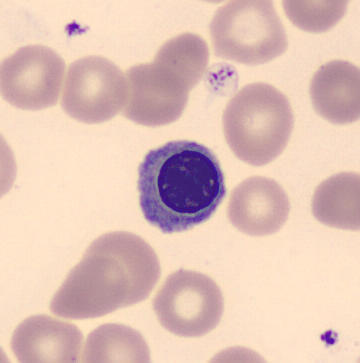 Preparation: Cropped around one cell · peripheral blood film. This is a nucleated red blood cell.